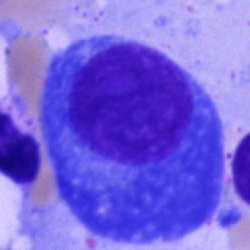Bone marrow aspirate smear, cell at the center — plasma cell.